Peripheral blood film; CellaVision DM96 digital cell image; cropped around one cell: 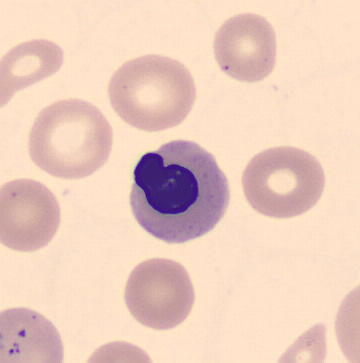

This is an erythroblast.